Pappenheim-stained. Bone marrow aspirate smear
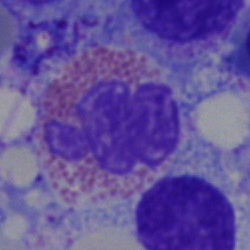
Specimen: bone marrow aspirate smear.
Cell type: eosinophilic granulocyte.